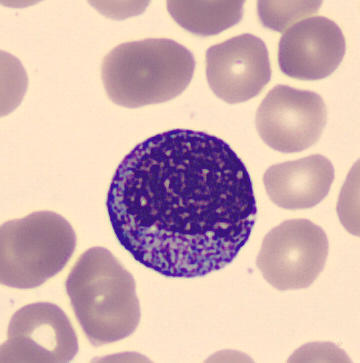 Classification: progranulocyte. Preparation: Peripheral blood smear.